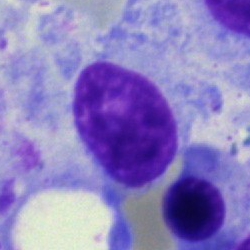
The cell shown is an artifact.